Bone marrow smear:
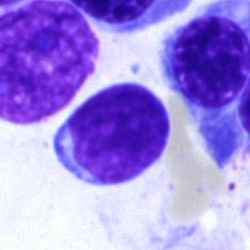
Specimen: bone marrow aspirate smear.
Classification: lymphocyte.
Lineage: lymphoid.